Bone marrow smear: 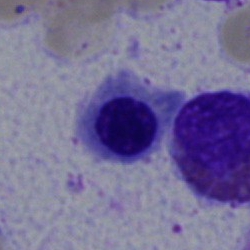 Nucleated red cell.